Bone marrow smear: 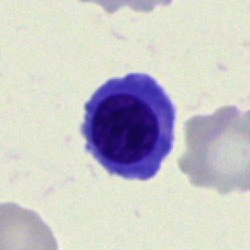A normoblast.